Peripheral blood film: 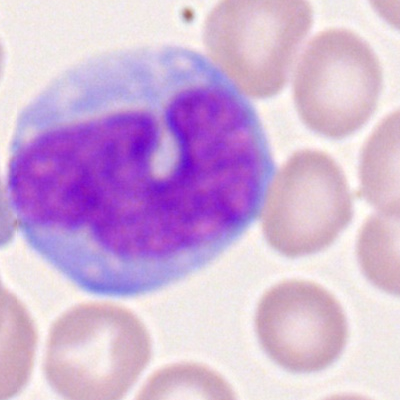Q: What is shown here?
A: It is a monocyte.